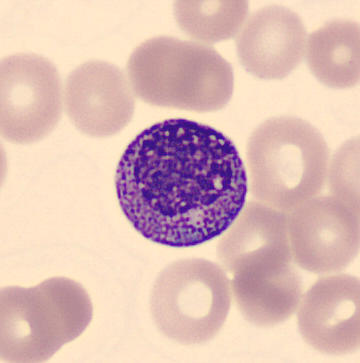Classification — myelocyte.

Image: Cropped around one cell · peripheral blood film.